Bone marrow smear
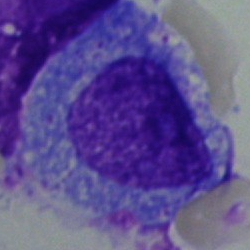 Morphological class: promyelocyte.